Bone marrow smear:
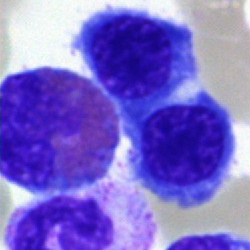 Eosinophilic granulocyte.